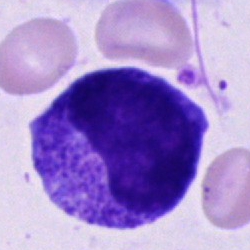
Specimen: bone marrow aspirate smear.
Cell type: promyelocyte.
Lineage: myeloid.